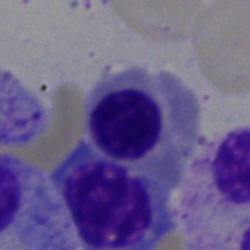

A normoblast on a bone marrow smear.